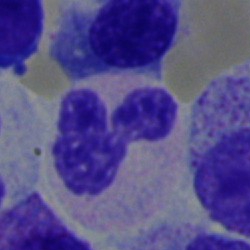 Neutrophil (segmented).